Peripheral blood film
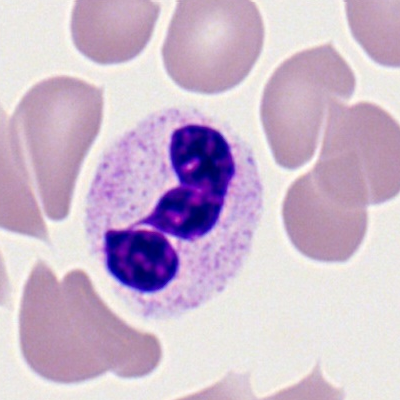

The cell shown is a neutrophil (segmented).